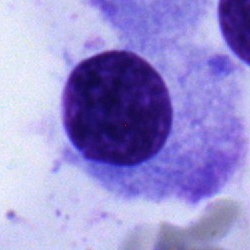This is a plasmacyte.